40× objective, oil immersion. Bone marrow smear:
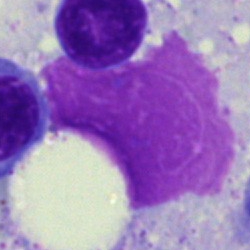
Morphology consistent with an artifact.